May-Grünwald-Giemsa stain · 250×250 · bone marrow aspirate smear: 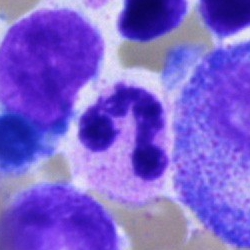

Cell at the center identified as a neutrophil (segmented).